Bone marrow smear — 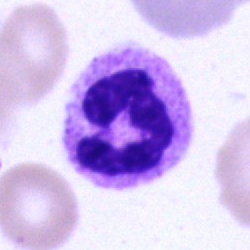
This is a neutrophil (segmented).